Bone marrow smear:
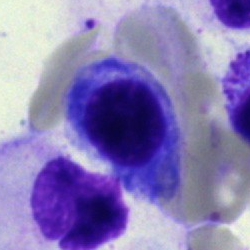
The classification is nucleated red blood cell.